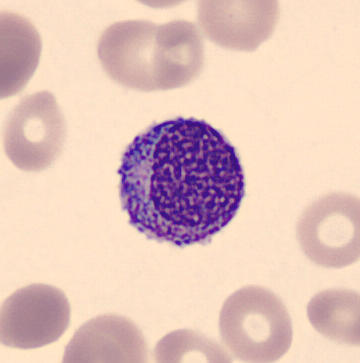

Preparation: Image size 360×363. Cell of interest centered in the field.
Specimen: peripheral blood smear.
Cell: myelocyte.
Lineage: myeloid.